250×250; bone marrow aspirate smear: 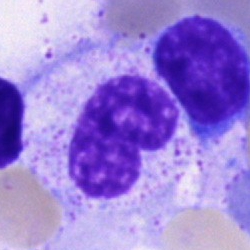 Cell: metamyelocyte.